Peripheral blood film:
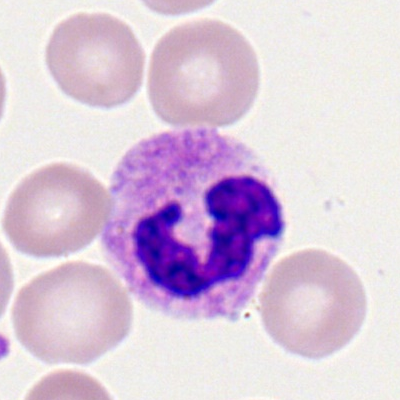 Specimen: peripheral blood smear.
Cell: polymorphonuclear neutrophil.
Lineage: myeloid.